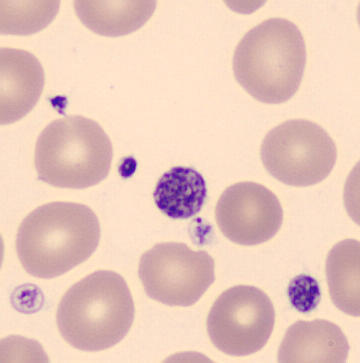

Morphology consistent with a platelet. Acquisition: Peripheral blood film.